Bone marrow aspirate smear · brightfield microscopy, 40× oil immersion:
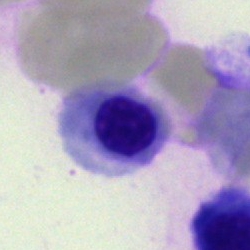
Morphological class = nucleated red blood cell.